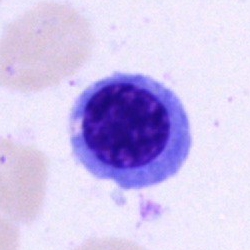This is a nucleated red blood cell.